Bone marrow smear — 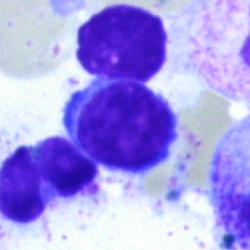Showing a lymphocyte.